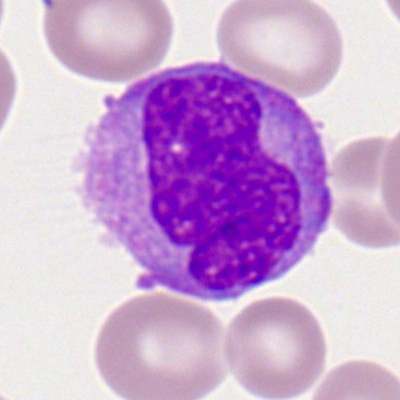
Peripheral blood smear showing a monocyte.